Bone marrow aspirate smear. May-Grünwald-Giemsa/Pappenheim stain: 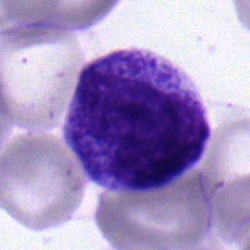

Q: Identify the cell.
A: It is a metamyelocyte.